Bone marrow aspirate smear: 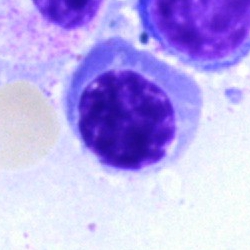
Morphology consistent with a nucleated red cell.